Bone marrow smear.
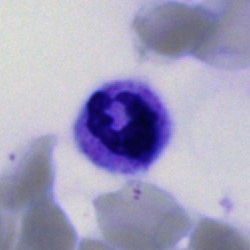
Classification = polymorphonuclear neutrophil.